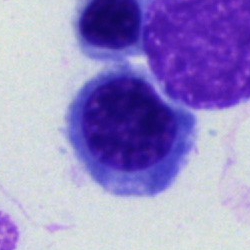

Showing a nucleated red blood cell.